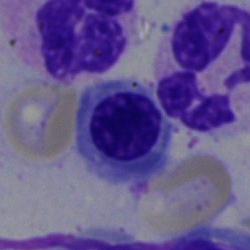 Cell at the center identified as an erythroblast.